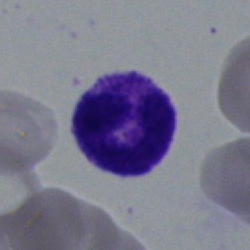
Showing a segmented neutrophil.